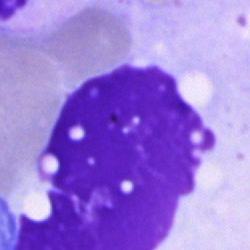 Showing an artefact.